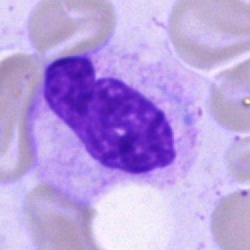

Q: What is the morphological classification of this cell?
A: Stab cell.